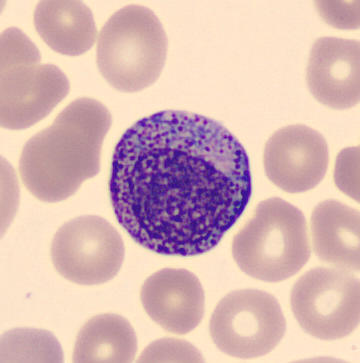Morphological class: promyelocyte.